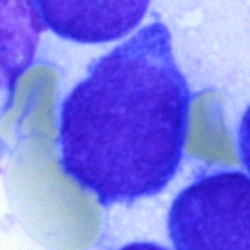

{"cell_type": "blast"}